Peripheral blood film:
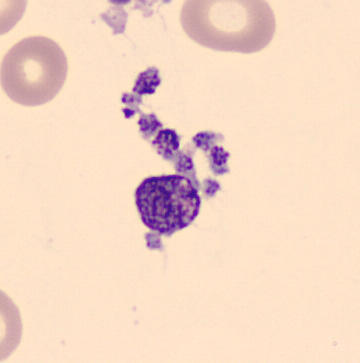 Specimen: peripheral blood smear.
Classification: thrombocyte.